Bone marrow smear. Image size 250×250
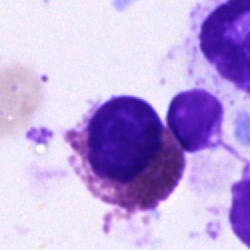
Morphology consistent with an eosinophil.